Bone marrow smear — 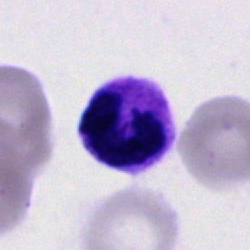

Polymorphonuclear neutrophil.